Bone marrow smear: 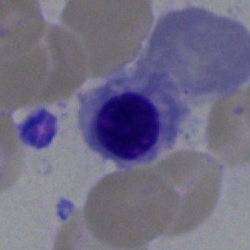

Classification: normoblast.